250 by 250 pixels. Bone marrow smear
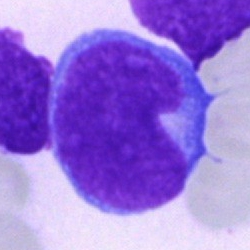A blast cell.